Bone marrow aspirate smear · 250×250 px · Pappenheim-stained.
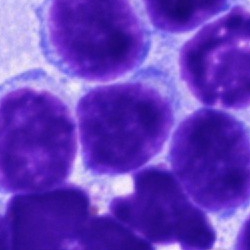 {"cell_type": "lymphocyte"}